Bone marrow aspirate smear; 250×250.
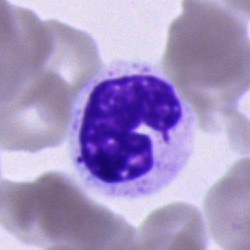

Specimen: bone marrow aspirate smear.
Cell: stab cell.
Lineage: myeloid.